250×250; bone marrow aspirate smear; cropped around one cell.
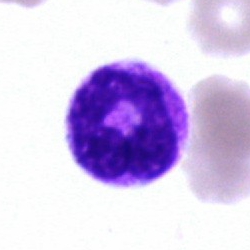
A polymorphonuclear neutrophil.